Bone marrow smear
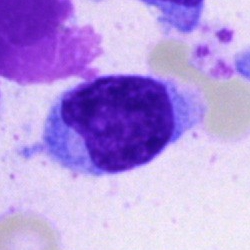 Specimen: bone marrow aspirate smear.
Cell: lymphocyte.